250×250; Pappenheim-stained; bone marrow aspirate smear: 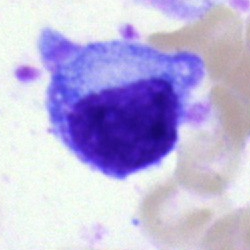 Showing a myelocyte.